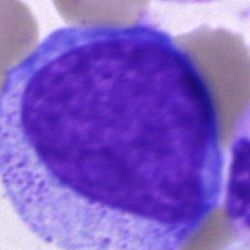

Specimen: bone marrow aspirate smear.
Morphological class: promyelocyte.
Lineage: myeloid.